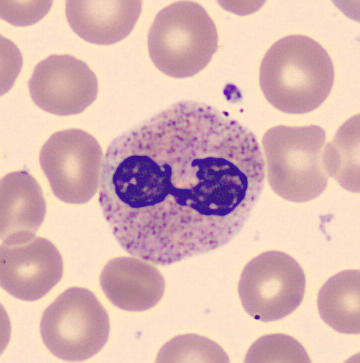Peripheral blood film.
Identified as a segmented neutrophil.